Bone marrow smear:
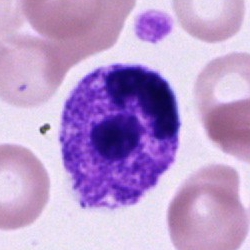 Cell type — segmented neutrophil.